400×400 px; peripheral blood film
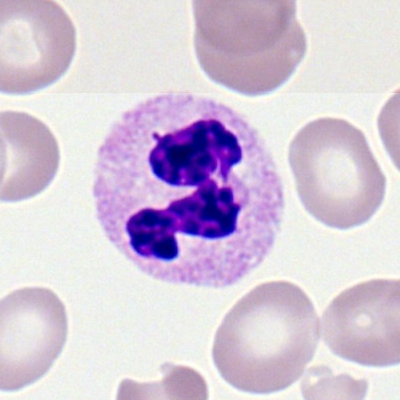{"cell_type": "segmented neutrophil"}